Image size 250×250. 40× objective, oil immersion. Bone marrow aspirate smear: 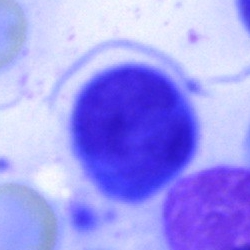Q: Which cell type is shown here?
A: This is an unidentifiable cell.